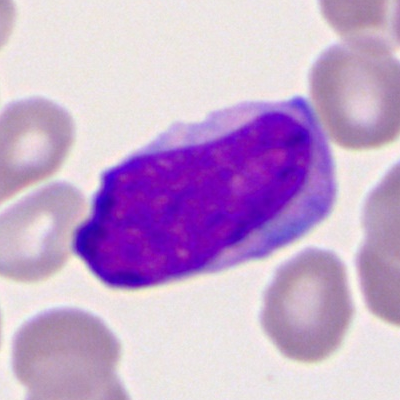 Morphological class = myeloid blast.